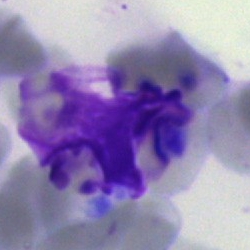Classification — artefact.